Bone marrow aspirate smear: 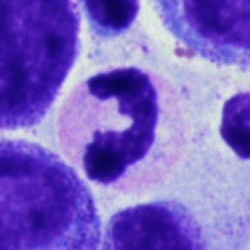

Classification: polymorphonuclear neutrophil.